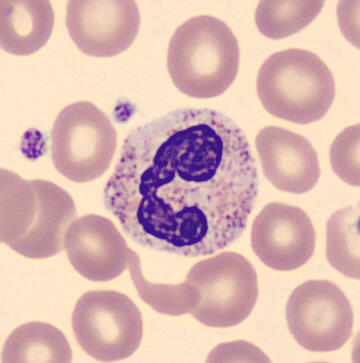
Image size 360×363 · peripheral blood film.
The cell type is polymorphonuclear neutrophil.